250×250 px · bone marrow smear · Pappenheim-stained: 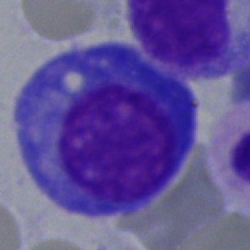A plasma cell.